May-Grünwald-Giemsa/Pappenheim stain. Bone marrow smear.
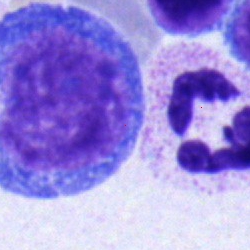The cell type is progranulocyte.